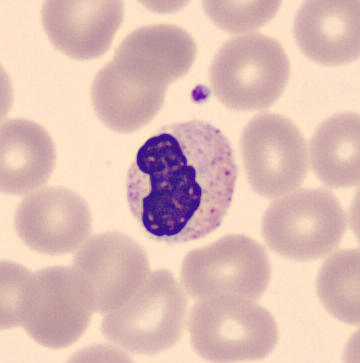 Single-cell crop from a peripheral blood smear: band neutrophil.